Bone marrow smear
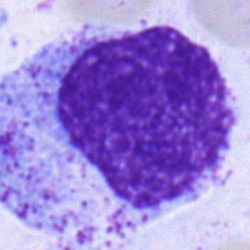Specimen: bone marrow aspirate smear.
Cell: promyelocyte.
Lineage: myeloid.